Bone marrow smear · May-Grünwald-Giemsa stain
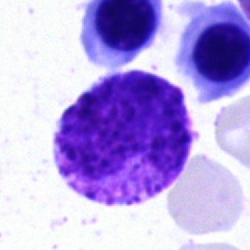

Impression → basophilic granulocyte.